Bone marrow aspirate smear: 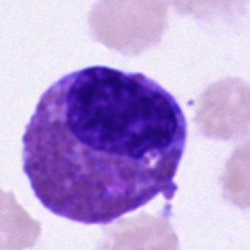The cell is eosinophil.